250×250 px. Brightfield, 40× oil-immersion objective. Bone marrow aspirate smear — 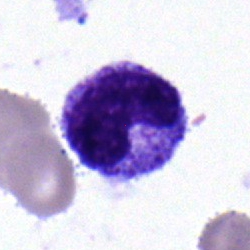

Metamyelocyte.